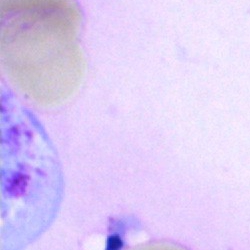 Single-cell crop from a bone marrow smear: artefact.